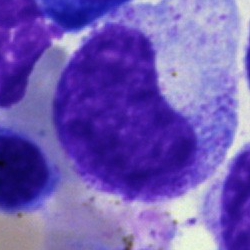
{"cell_type": "metamyelocyte"}